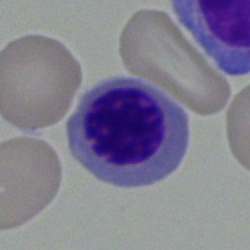
Morphology consistent with a normoblast.